Bone marrow aspirate smear; field centered on one cell — 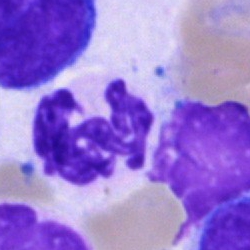

Q: What is the morphological classification of this cell?
A: A segmented neutrophil.